Single-cell crop; bone marrow aspirate smear; brightfield, 40× oil-immersion objective — 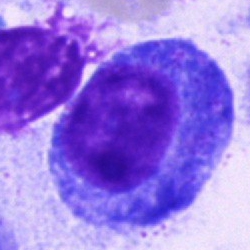

Morphological class — promyelocyte.